Peripheral blood smear: 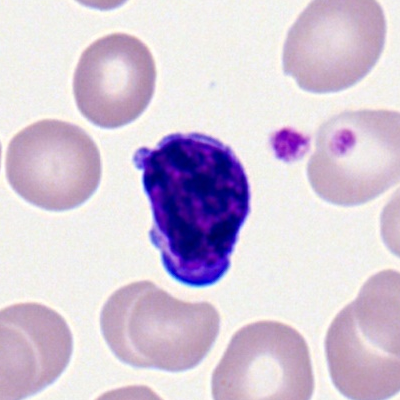 Q: What is the morphological classification of this cell?
A: This is a typical lymphocyte.